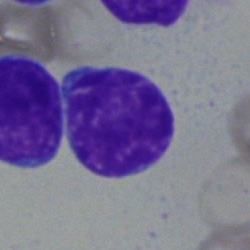
Q: Identify the cell.
A: Lymphocyte.